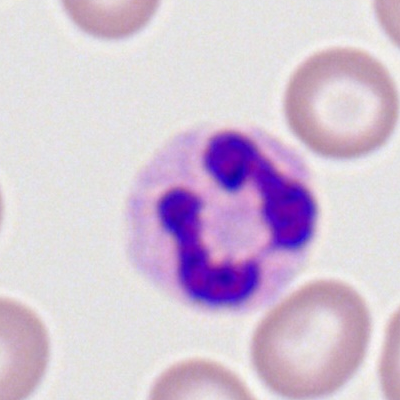Peripheral blood smear showing a segmented neutrophil.